Peripheral blood smear · single-cell crop:
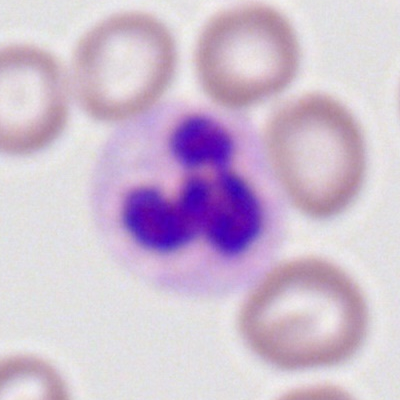
Morphology → polymorphonuclear neutrophil.